Bone marrow smear · May-Grünwald-Giemsa/Pappenheim stain · cell of interest centered in the field: 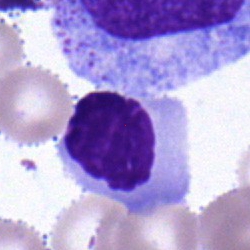Impression → nucleated red blood cell.